Peripheral blood smear · 100× objective, oil immersion:
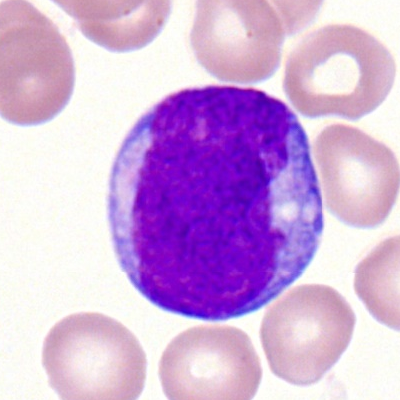

A myeloblast.